Bone marrow smear — 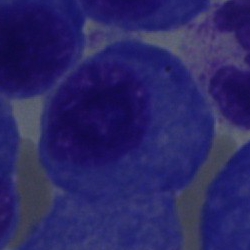Morphology consistent with a plasmacyte.